Bone marrow aspirate smear: 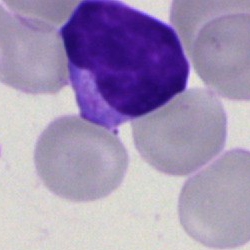
Cell type: lymphocyte.